Bone marrow smear: 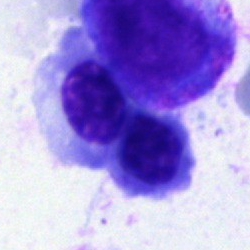
This is a nucleated red cell.